Peripheral blood smear; 360×363 px — 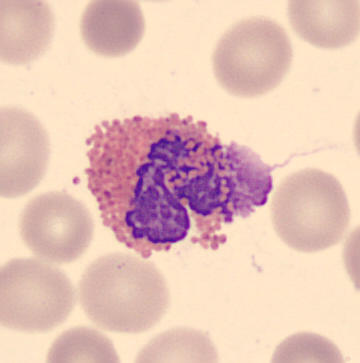
Cell — eosinophilic granulocyte.